Bone marrow smear.
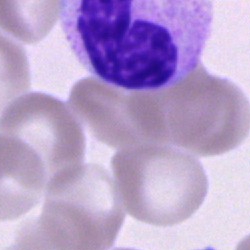

Impression → segmented neutrophil.